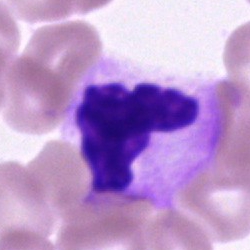

A polymorphonuclear neutrophil on a bone marrow smear.